Bone marrow smear. May-Grünwald-Giemsa stain.
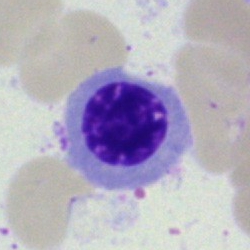Cell = nucleated red cell.